Peripheral blood film: 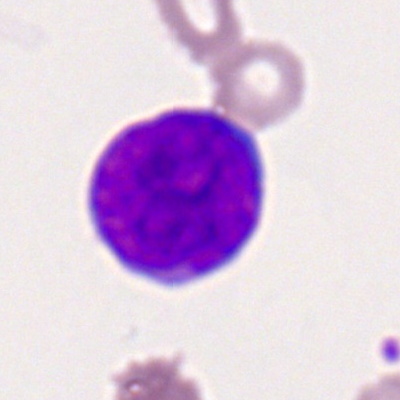 Impression — myeloid blast.